Bone marrow smear — 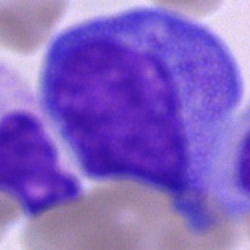Cell at the center identified as a promyelocyte.